Bone marrow aspirate smear.
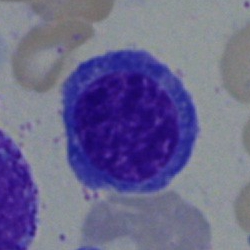Cell at the center identified as an erythroblast.